May-Grünwald-Giemsa stain. Bone marrow aspirate smear. 250 by 250 pixels.
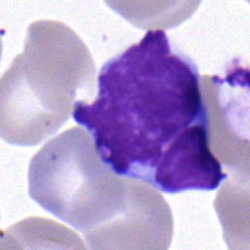Q: What cell is this?
A: Lymphocyte.